Bone marrow smear.
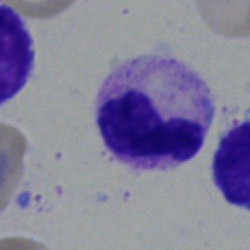A band-form neutrophil.